Peripheral blood film — 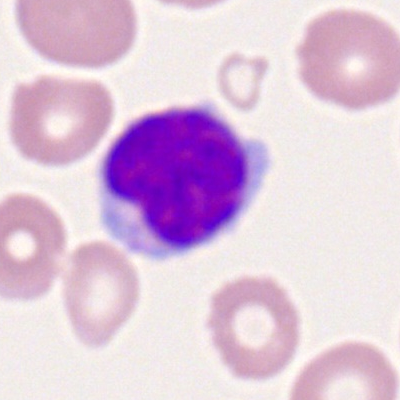

Morphological class = typical lymphocyte.